Bone marrow aspirate smear. 250 by 250 pixels. MGG-stained: 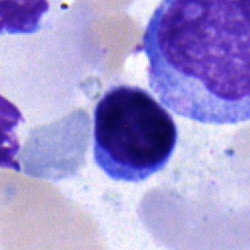Showing a lymphocyte.